Bone marrow smear: 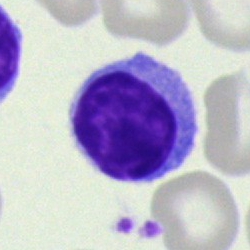Morphology — lymphocyte.